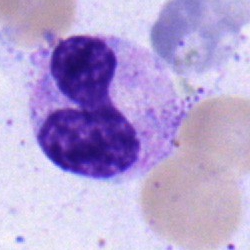
Cell type: stab cell.